Bone marrow aspirate smear: 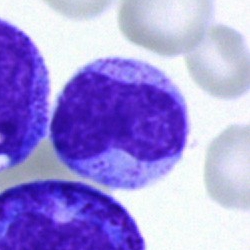
Q: What is shown here?
A: It is a metamyelocyte.